Bone marrow smear:
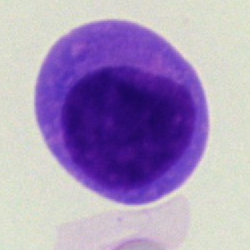 The morphological class is blast.